250×250 px; cropped around one cell; bone marrow aspirate smear.
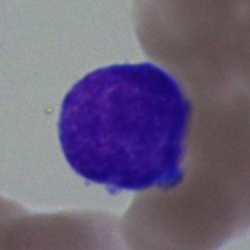
A blast cell.